Bone marrow aspirate smear:
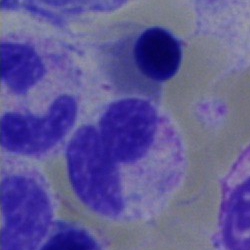 Q: What cell is this?
A: It is a segmented neutrophil.